MGG-stained; bone marrow aspirate smear.
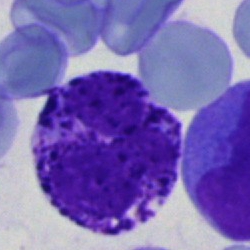A basophilic granulocyte.